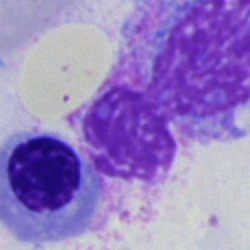
{"cell_type": "artifact"}